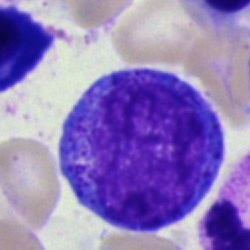
Morphology — promyelocyte.